Bone marrow smear; May-Grünwald-Giemsa stain:
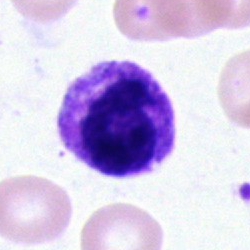 Morphology → neutrophil (segmented).